Bone marrow smear · Pappenheim-stained
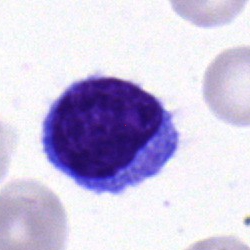Morphological class: lymphocyte.